Bone marrow aspirate smear. MGG-stained:
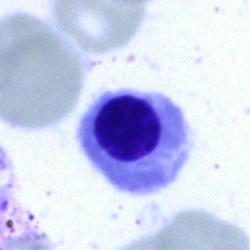
Impression — nucleated red blood cell.